Field centered on one cell; bone marrow smear; 250×250 px — 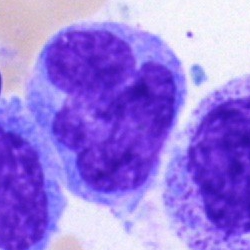Specimen: bone marrow smear.
Cell: monocyte.